250×250; bone marrow smear:
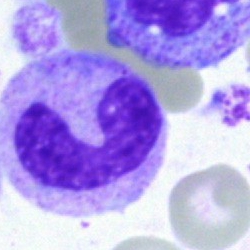Cell at the center identified as a band neutrophil.